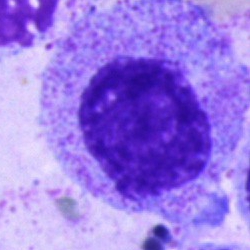

Morphological class: progranulocyte.